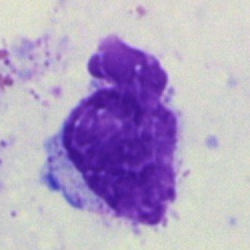 Morphology consistent with an artefact.